Bone marrow aspirate smear — 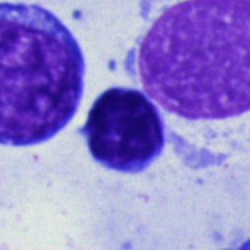Lymphocyte.